Bone marrow smear. May-Grünwald-Giemsa/Pappenheim stain.
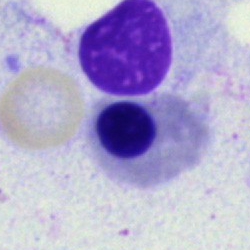
{"cell_type": "erythroblast", "lineage": "erythroid"}